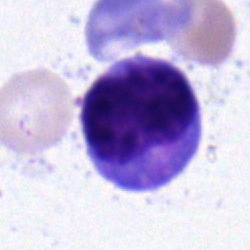
Bone marrow aspirate smear, cell at the center — monocyte.